MGG-stained · bone marrow smear
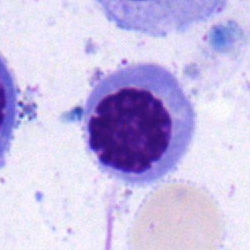This is an erythroblast.